40× objective, oil immersion; image size 250×250; bone marrow smear.
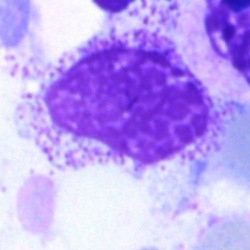Q: What is shown here?
A: This is an artefact.